Image size 250×250. Bone marrow aspirate smear: 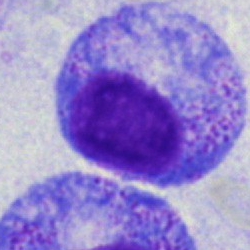

Showing a promyelocyte.